Bone marrow aspirate smear — 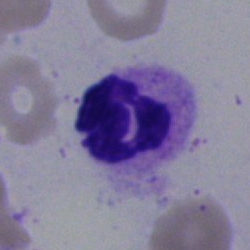 Morphology consistent with a segmented neutrophil.